Bone marrow aspirate smear:
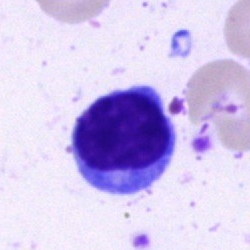

The cell type is lymphocyte.